Bone marrow smear. 40× objective, oil immersion:
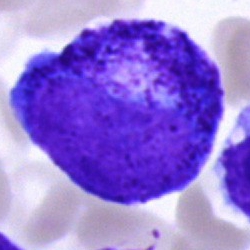 Q: What type of cell is this?
A: A progranulocyte.